Bone marrow aspirate smear.
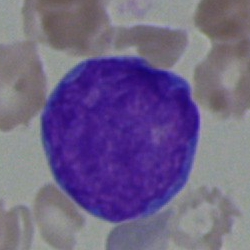 Cell at the center identified as a blast.